Bone marrow smear. Brightfield, 40× oil-immersion objective.
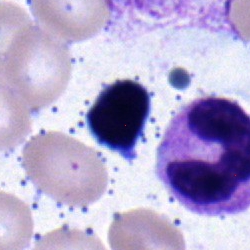 Q: What cell is this?
A: It is a lymphocyte.